Bone marrow smear.
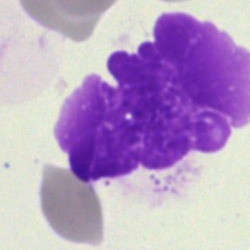
Cell — artefact.